Bone marrow aspirate smear · brightfield, 40× oil-immersion objective — 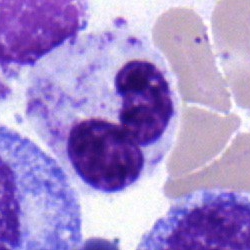{"cell_type": "neutrophil (segmented)", "lineage": "myeloid"}